Bone marrow aspirate smear · brightfield microscopy, 40× oil immersion.
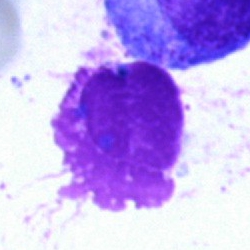Classification = artifact.